May-Grünwald-Giemsa/Pappenheim stain. Bone marrow smear:
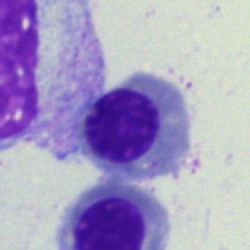 Cell type — nucleated red blood cell.